Brightfield, 40× oil-immersion objective; bone marrow aspirate smear:
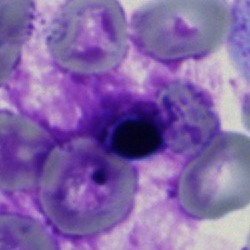{"cell_type": "artifact"}